Bone marrow aspirate smear — 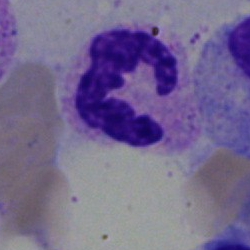Specimen: bone marrow aspirate smear.
Morphological class: polymorphonuclear neutrophil.